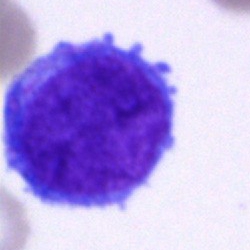
Specimen: bone marrow smear.
Cell: blast.